Bone marrow aspirate smear: 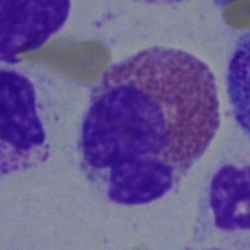
Cell type — eosinophil.